Bone marrow aspirate smear; brightfield, 40× oil-immersion objective — 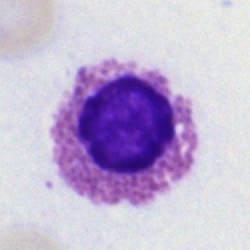

Cell — eosinophilic granulocyte.